250×250 px · bone marrow aspirate smear.
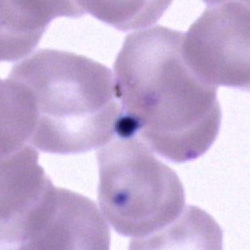

Morphology — artefact.